Peripheral blood film.
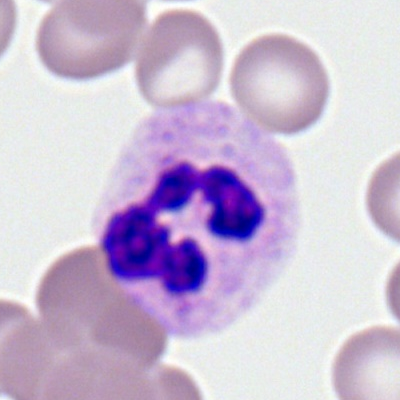Segmented neutrophil.